Bone marrow smear; field centered on one cell — 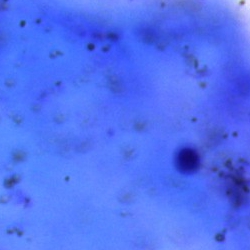 This is an artefact.